Bone marrow smear: 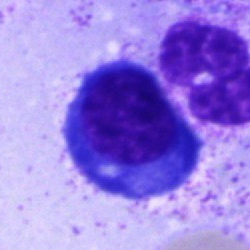Q: Identify the cell.
A: A plasma cell.